Bone marrow aspirate smear · 250 by 250 pixels · May-Grünwald-Giemsa stain.
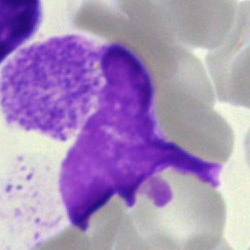 Q: Identify the cell.
A: Lymphocyte.